Bone marrow smear
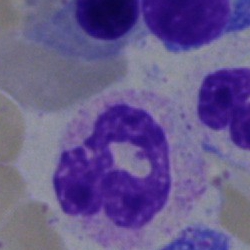
Specimen: bone marrow smear.
Cell type: polymorphonuclear neutrophil.